Single-cell crop. Bone marrow smear
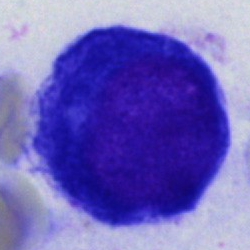
Q: What is the morphological classification of this cell?
A: This is a pronormoblast.